Bone marrow smear.
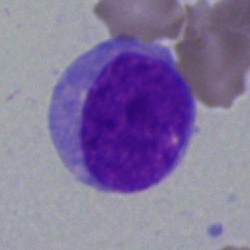The cell type is blast.